MGG-stained. Bone marrow smear: 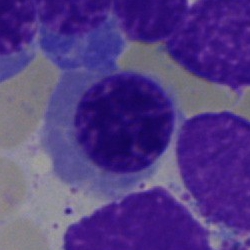Nucleated red cell.